Bone marrow aspirate smear
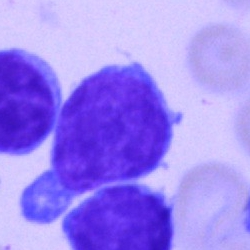 Cell = lymphocyte.